Bone marrow aspirate smear; cropped around one cell; brightfield microscopy, 40× oil immersion.
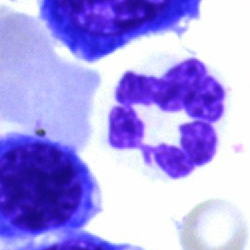

Impression — polymorphonuclear neutrophil.